Bone marrow aspirate smear:
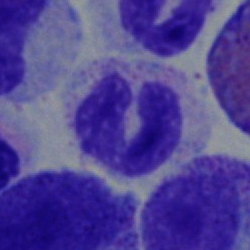 Q: Identify the cell.
A: This is a neutrophil (band).